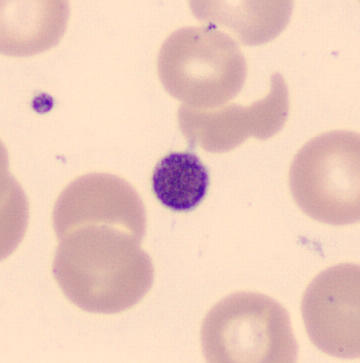
Specimen: peripheral blood smear.
Cell type: platelet.